Bone marrow smear:
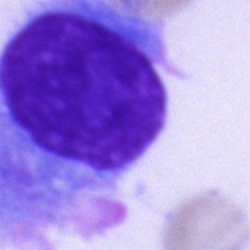
A plasmacyte.